Field centered on one cell · brightfield, 40× oil-immersion objective · bone marrow smear: 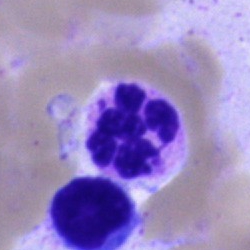

Cell type = polymorphonuclear neutrophil.